Bone marrow aspirate smear
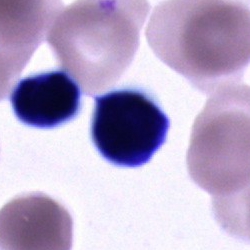 Morphological class — unidentifiable cell.